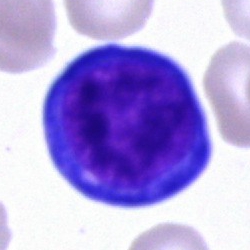

Proerythroblast.